Bone marrow smear: 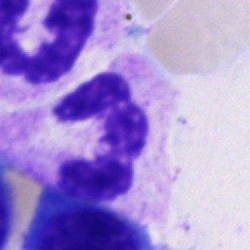 Q: Which cell type is shown here?
A: This is a polymorphonuclear neutrophil.